Bone marrow aspirate smear:
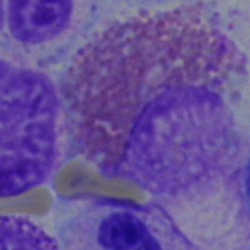Morphology consistent with an eosinophil.